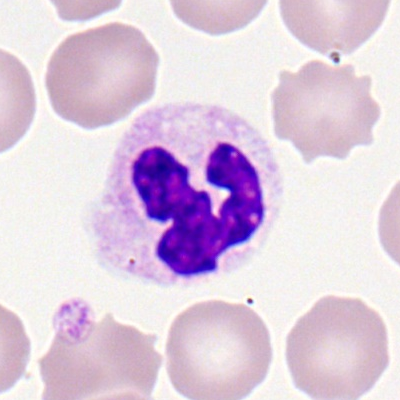
Specimen: peripheral blood film.
Morphological class: neutrophil (segmented).
Lineage: myeloid.